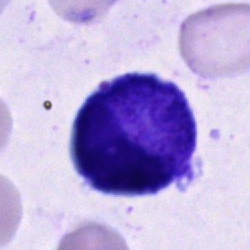
Bone marrow smear showing an artifact.